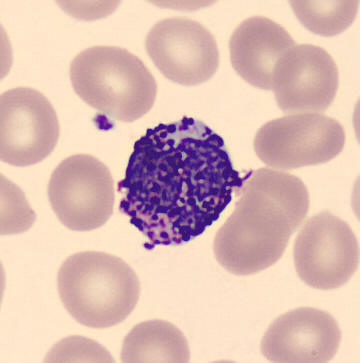The classification is basophilic granulocyte.
Image: Peripheral blood smear.